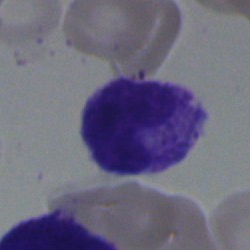Cell type — stab cell.